Bone marrow aspirate smear:
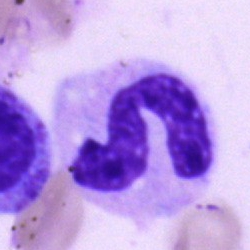

Cell type = band neutrophil.